Bone marrow aspirate smear: 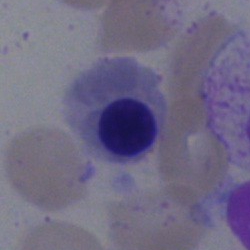This is a nucleated red blood cell.